Bone marrow smear:
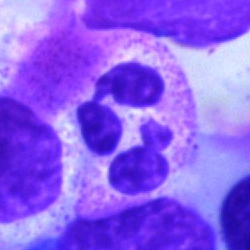

The cell type is polymorphonuclear neutrophil.